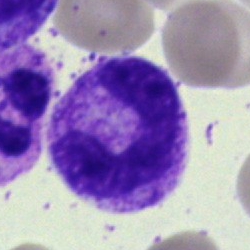Morphology → stab cell.